Bone marrow aspirate smear:
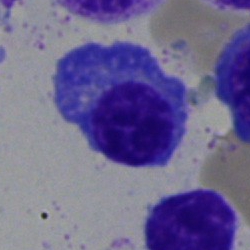 Morphology → plasmacyte.